Bone marrow smear.
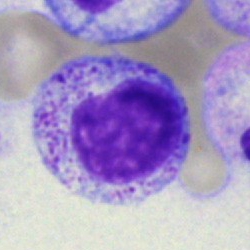Q: What type of cell is this?
A: It is a myelocyte.